Single-cell crop. Bone marrow aspirate smear. 250×250: 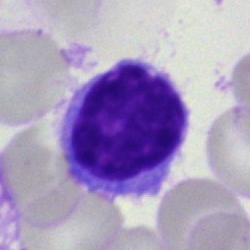
Cell type = lymphocyte.